Peripheral blood smear; field centered on one cell; 400×400: 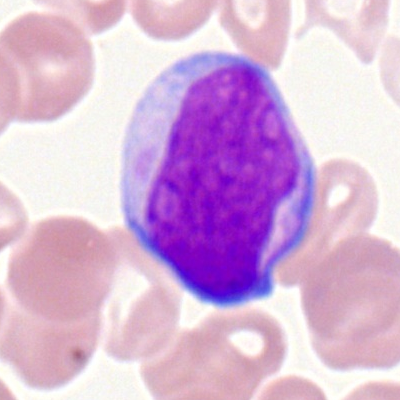

Morphology — myeloblast.